Bone marrow smear.
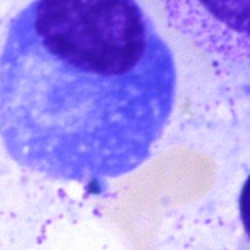

Plasmacyte.